Bone marrow aspirate smear. May-Grünwald-Giemsa stain. 250×250 px:
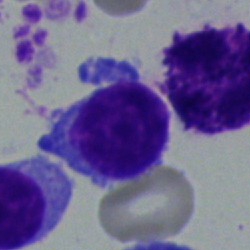

Q: What is shown here?
A: A lymphocyte.